Bone marrow aspirate smear.
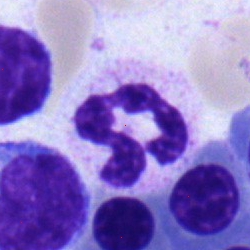This is a neutrophil (segmented).